Bone marrow smear: 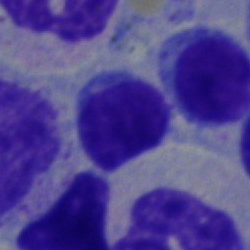
Cell type = lymphocyte.